Peripheral blood smear
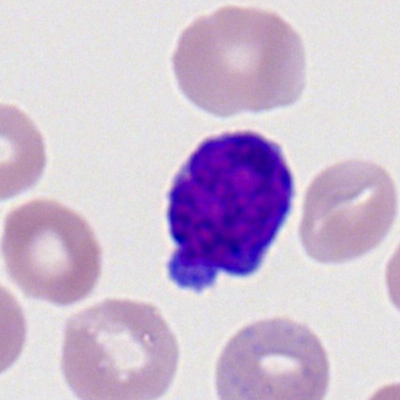 Cell at the center identified as a lymphocyte.